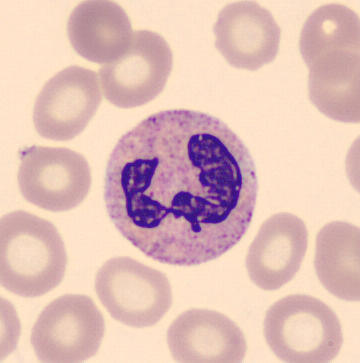Impression → polymorphonuclear neutrophil.